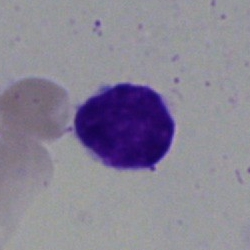 Morphological class — lymphocyte.